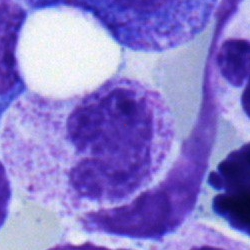

The morphological class is neutrophil (band).